Bone marrow aspirate smear.
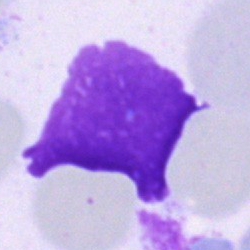
Cell type = artifact.